May-Grünwald-Giemsa/Pappenheim stain · single-cell crop · bone marrow aspirate smear — 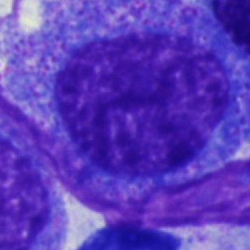
Impression — promyelocyte.